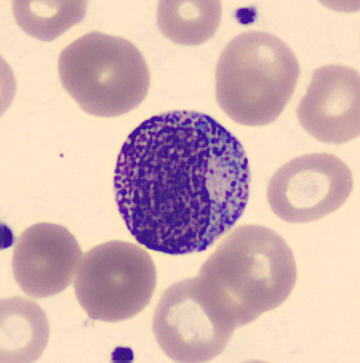

Morphology consistent with a myelocyte.